Romanowsky stain; peripheral blood film: 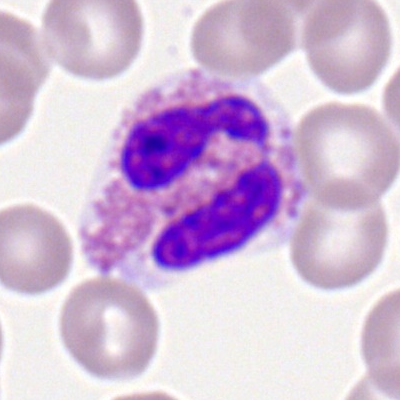
The cell shown is an eosinophil.